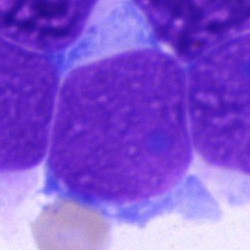

Impression — unidentifiable cell.